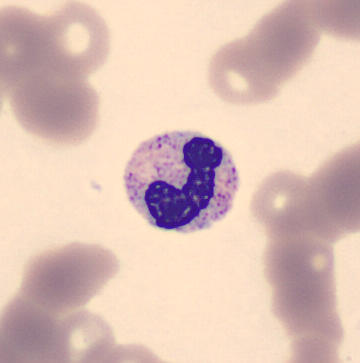

Morphology consistent with a band-form neutrophil.